250×250 px; bone marrow smear — 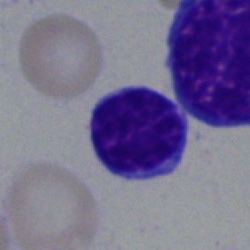Impression → lymphocyte.